Bone marrow smear. Brightfield microscopy, 40× oil immersion
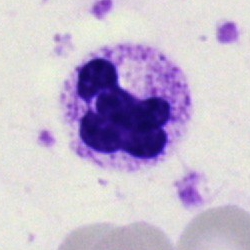

{"cell_type": "neutrophil (segmented)", "lineage": "myeloid"}